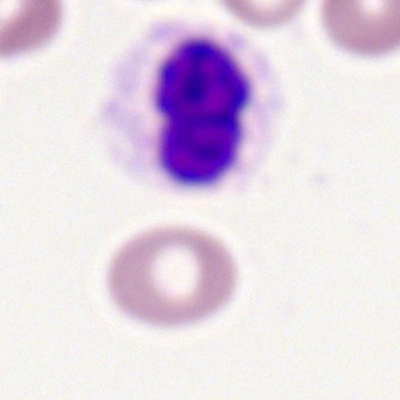 {"cell_type": "neutrophil (segmented)"}